Bone marrow aspirate smear · 40× objective, oil immersion · image size 250×250
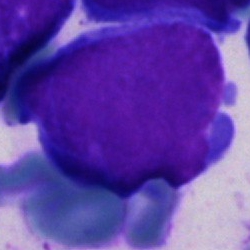

Specimen: bone marrow aspirate smear.
Classification: blast cell.